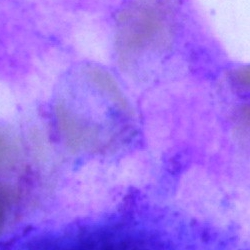

Morphological class = artefact.